40× oil immersion; cell of interest centered in the field; bone marrow smear
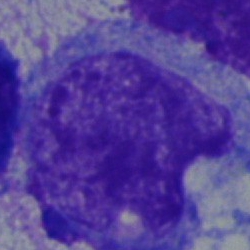
Cell = monocyte.